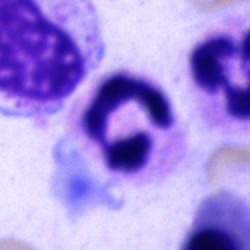Cell type = polymorphonuclear neutrophil.